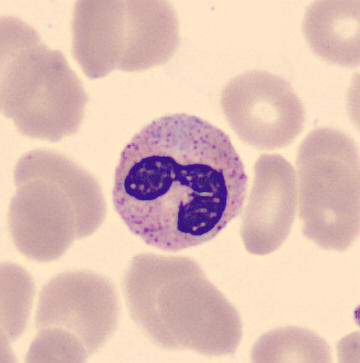CellaVision DM96 · cell of interest centered in the field. Specimen: peripheral blood film.
Cell type: stab cell.
Lineage: myeloid.